Bone marrow aspirate smear
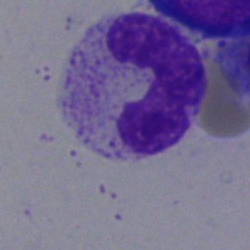 Cell — band neutrophil.